Image size 250×250. Bone marrow aspirate smear: 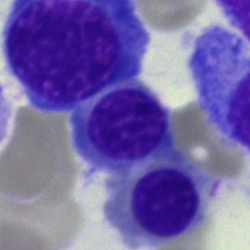
Showing an erythroblast.